250 by 250 pixels · bone marrow aspirate smear
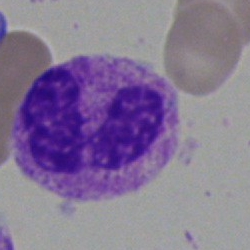
The cell is segmented neutrophil.